Bone marrow smear
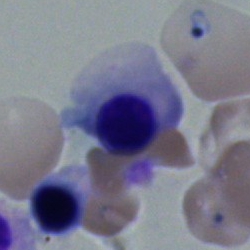
Showing a normoblast.